Bone marrow smear — 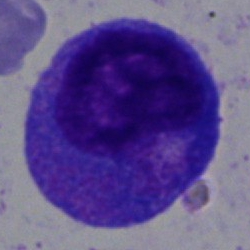
Showing a promyelocyte.